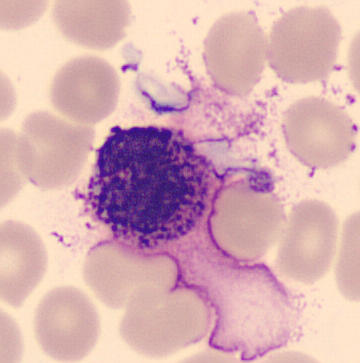 Peripheral blood film.

Cell = basophil.